Peripheral blood film · 400×400 px:
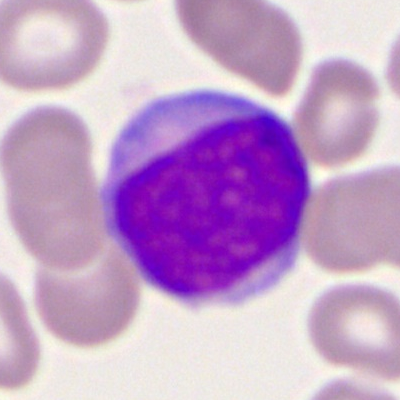
Cell type: myeloblast.